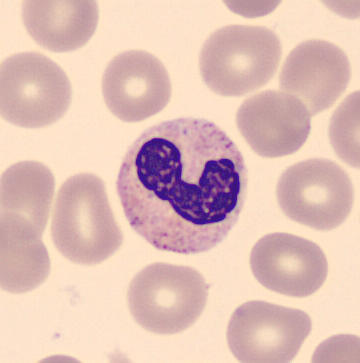 Preparation: 360 by 363 pixels · May Grünwald-Giemsa stain · peripheral blood smear. Showing a stab cell.